Bone marrow aspirate smear. Brightfield microscopy, 40× oil immersion — 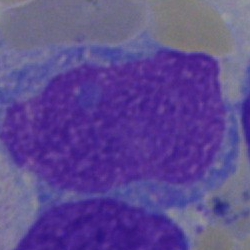 Cell: artefact.